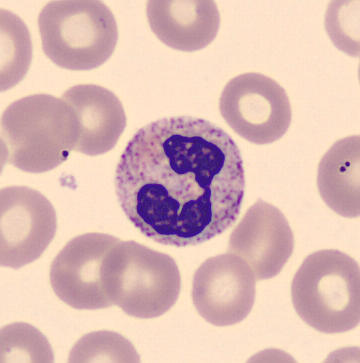This is a neutrophil (segmented).
Preparation: Field centered on one cell · image size 360×363 · peripheral blood smear.